Image size 250×250 · bone marrow smear — 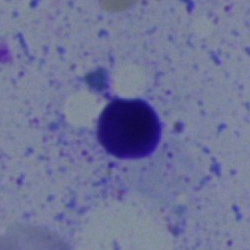

Specimen: bone marrow smear.
Cell type: normoblast.